Bone marrow smear: 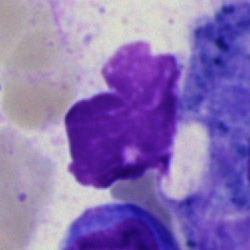

{"cell_type": "artifact"}